400×400 px; peripheral blood smear; Romanowsky stain — 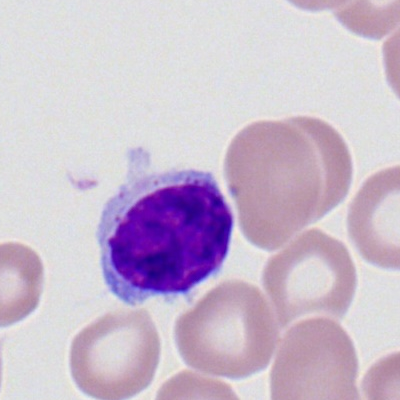 Q: What cell is this?
A: A typical lymphocyte.